Bone marrow smear
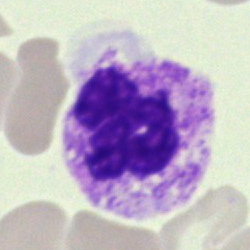 Morphology → polymorphonuclear neutrophil.